Peripheral blood film.
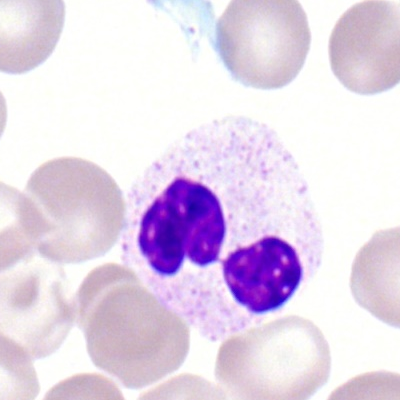 The cell shown is a segmented neutrophil.